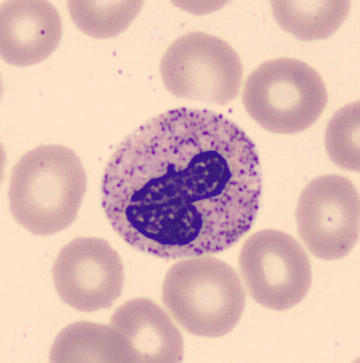

Q: What is this?
A: This is a stab cell.

Image: CellaVision DM96 digital cell image; 360×363; peripheral blood smear.